Bone marrow smear · brightfield microscopy, 40× oil immersion — 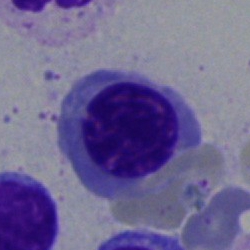

Specimen: bone marrow aspirate smear.
Classification: nucleated red blood cell.
Lineage: erythroid.